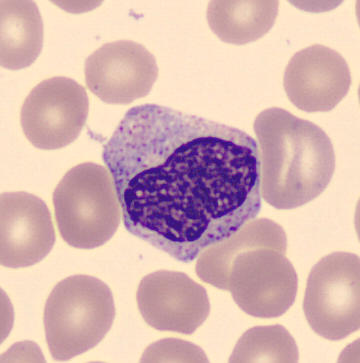
Specimen: peripheral blood film.
Morphological class: metamyelocyte.
Lineage: myeloid.